Peripheral blood smear — 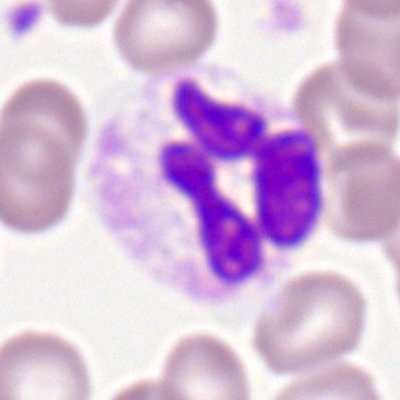

Specimen: peripheral blood film.
Classification: segmented neutrophil.